MGG-stained; bone marrow smear.
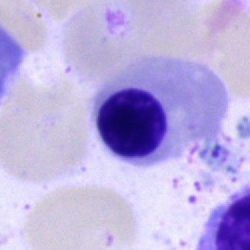 {"cell_type": "nucleated red blood cell", "lineage": "erythroid"}